MGG-stained · bone marrow aspirate smear:
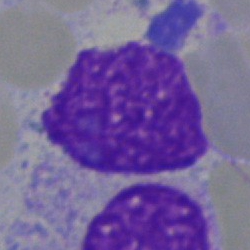 Q: What is shown here?
A: This is an artefact.